40× oil immersion · cell of interest centered in the field · bone marrow aspirate smear.
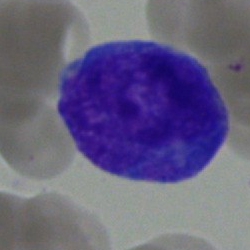
Cell type: blast cell.